40× objective, oil immersion; bone marrow smear; cell of interest centered in the field: 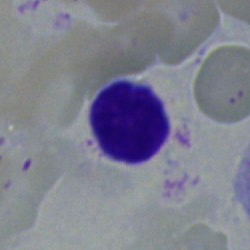A lymphocyte.